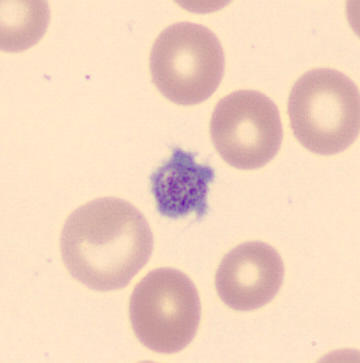Peripheral blood film.

{"cell_type": "platelet"}